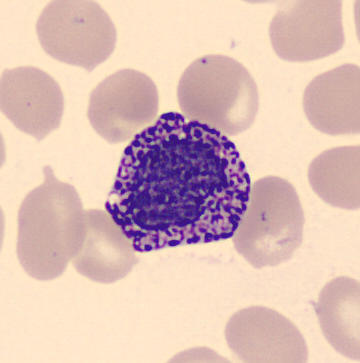
This is a basophilic granulocyte.